250×250 px; bone marrow smear: 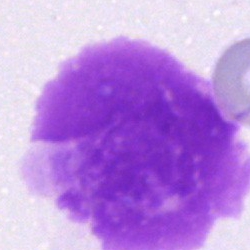

Specimen: bone marrow aspirate smear.
Cell type: artifact.